Bone marrow smear:
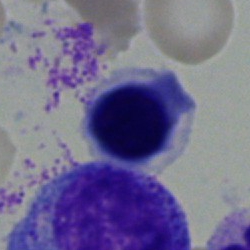
Showing a normoblast.